Bone marrow aspirate smear.
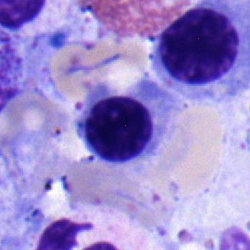 Q: What is the morphological classification of this cell?
A: Nucleated red blood cell.